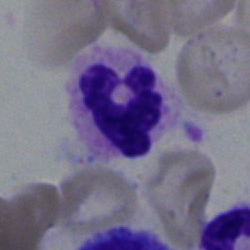

A polymorphonuclear neutrophil.